Single-cell crop · bone marrow smear.
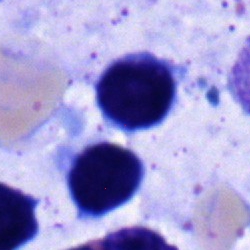
Q: Identify the cell.
A: It is a lymphocyte.